Bone marrow smear: 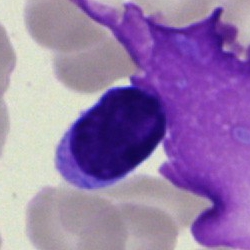 Morphological class: lymphocyte.